Bone marrow smear
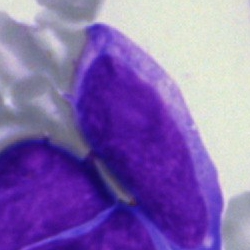Blast cell.